Single-cell crop. Bone marrow aspirate smear. Brightfield microscopy, 40× oil immersion
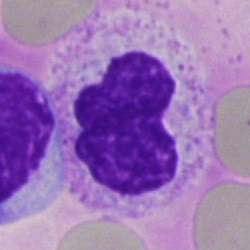

Q: What is shown here?
A: This is a stab cell.